Bone marrow aspirate smear:
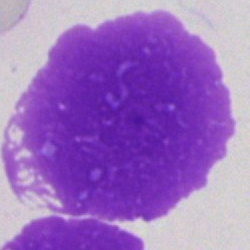Q: What is shown here?
A: An artefact.